Field centered on one cell; bone marrow aspirate smear; May-Grünwald-Giemsa/Pappenheim stain:
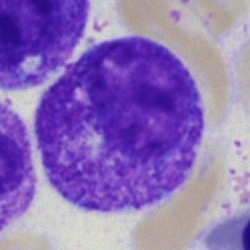
Q: What is the morphological classification of this cell?
A: Progranulocyte.